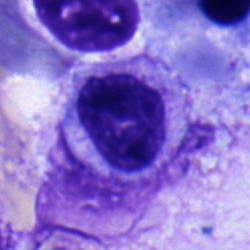

{"cell_type": "myelocyte", "lineage": "myeloid"}